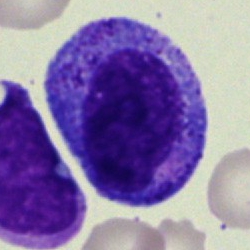

Impression — promyelocyte.